Image size 400×400 · peripheral blood smear · Romanowsky-stained.
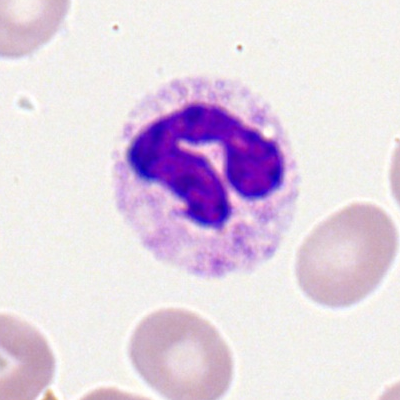

The classification is neutrophil (segmented).